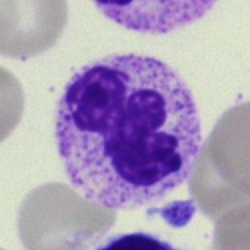

{"cell_type": "polymorphonuclear neutrophil", "lineage": "myeloid"}